Field centered on one cell · bone marrow smear — 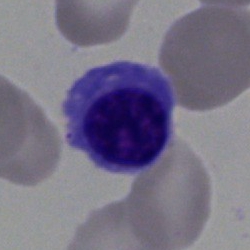Specimen: bone marrow aspirate smear.
Cell type: nucleated red blood cell.
Lineage: erythroid.